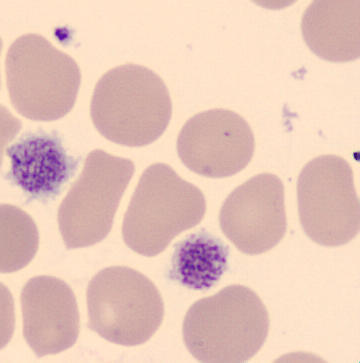
Preparation: Peripheral blood film · 360 by 363 pixels · CellaVision DM96 digital cell image.

Q: What is this?
A: A platelet (thrombocyte).